Bone marrow smear; Pappenheim-stained: 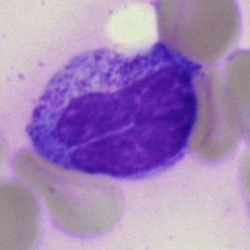Impression → band neutrophil.